Bone marrow smear; Pappenheim-stained
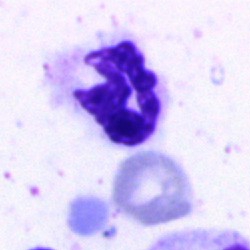 Showing a polymorphonuclear neutrophil.